Bone marrow aspirate smear
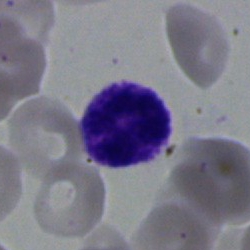The cell is neutrophil (segmented).